May-Grünwald-Giemsa/Pappenheim stain. Bone marrow smear
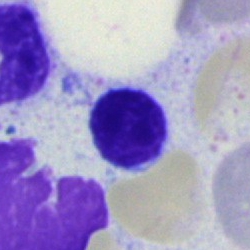 Morphology consistent with a lymphocyte.